Cropped around one cell. Bone marrow aspirate smear
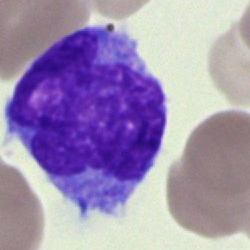 The cell shown is a monocyte.